Bone marrow aspirate smear — 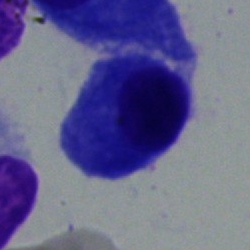

Specimen: bone marrow smear.
Classification: plasma cell.
Lineage: lymphoid.